Bone marrow smear — 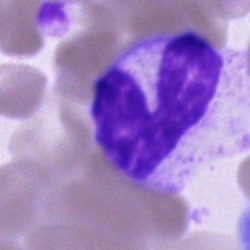
Impression → band-form neutrophil.